Bone marrow aspirate smear:
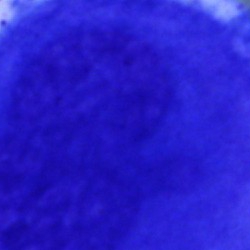
Q: What is shown here?
A: It is an artifact.